Bone marrow smear:
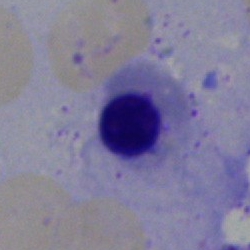
Specimen: bone marrow smear.
Morphological class: nucleated red blood cell.
Lineage: erythroid.